MGG-stained. Bone marrow aspirate smear — 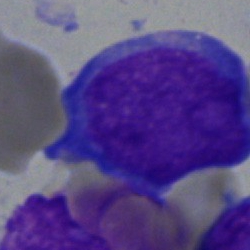

Impression → blast.